Cell of interest centered in the field. Bone marrow aspirate smear:
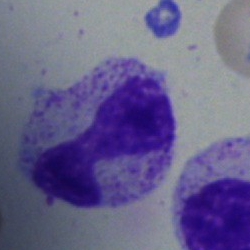 The cell type is stab cell.